Bone marrow smear:
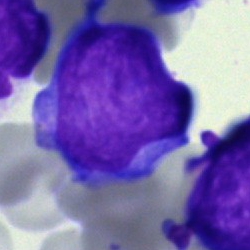 Specimen: bone marrow smear.
Cell: blast.